Bone marrow smear — 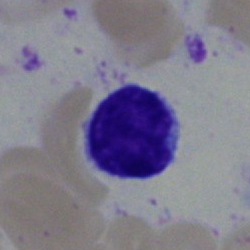 Q: What is the morphological classification of this cell?
A: It is a lymphocyte.